Bone marrow smear; May-Grünwald-Giemsa/Pappenheim stain
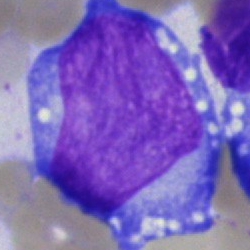
Classification = blast.